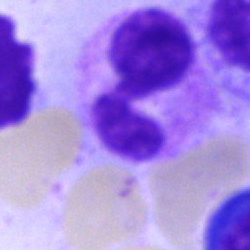
Morphology → neutrophil (segmented).